Bone marrow aspirate smear: 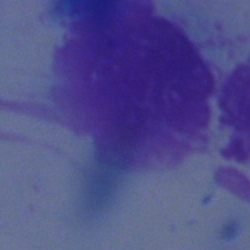

Showing an artifact.